Peripheral blood film — 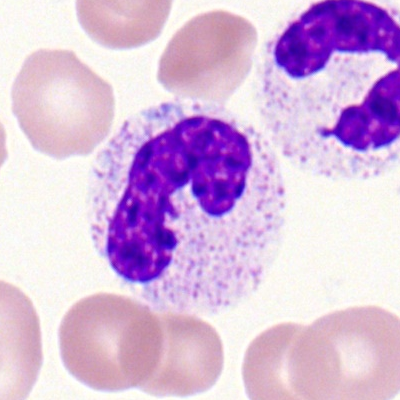The cell shown is a band neutrophil.